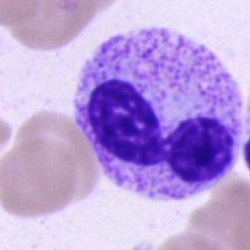
Bone marrow aspirate smear, cell at the center — polymorphonuclear neutrophil.